Bone marrow aspirate smear: 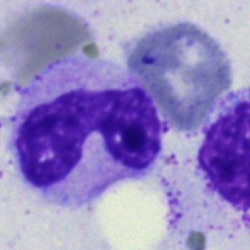 Q: What is shown here?
A: Band-form neutrophil.